Bone marrow smear · brightfield microscopy, 40× oil immersion.
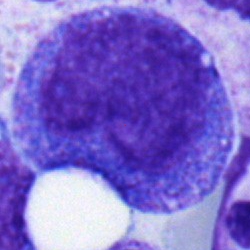
Cell type — promyelocyte.